250 by 250 pixels · bone marrow smear · 40× objective, oil immersion.
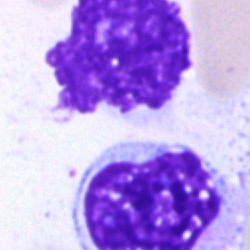Cell at the center identified as an artefact.